Bone marrow aspirate smear:
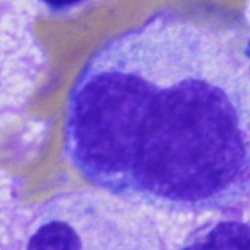

Morphology consistent with an unidentifiable cell.